Pappenheim-stained; bone marrow smear: 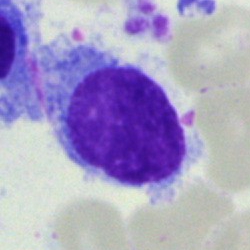
Q: What cell is this?
A: Hairy cell.